Peripheral blood smear · Romanowsky-stained
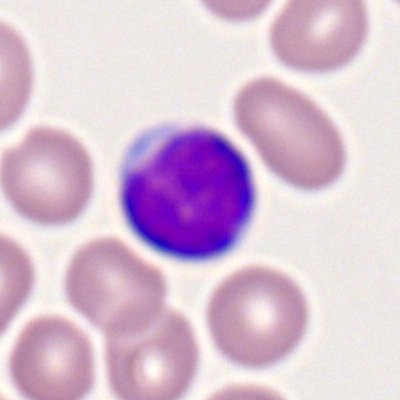
The classification is lymphocyte.